Bone marrow aspirate smear:
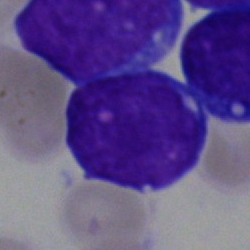
Showing a blast.